Bone marrow aspirate smear
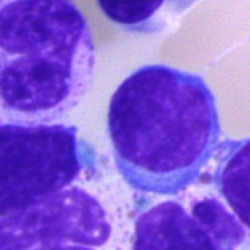 Impression — lymphocyte.